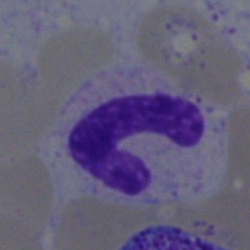

Showing a stab cell.